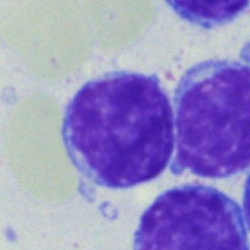

Cell — lymphocyte.